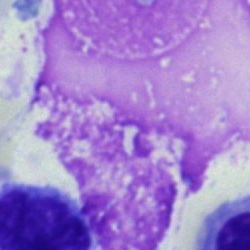

Bone marrow aspirate smear, cell at the center — artefact.